Cell of interest centered in the field; bone marrow aspirate smear — 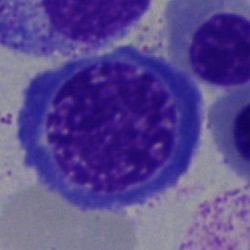Impression → nucleated red blood cell.